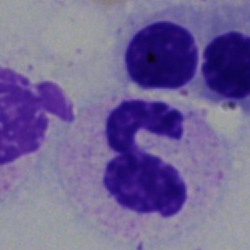
Q: What type of cell is this?
A: This is a neutrophil (segmented).